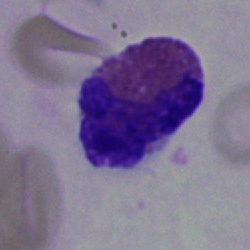Specimen: bone marrow aspirate smear.
Classification: eosinophil.
Lineage: myeloid.